Field centered on one cell. 250 by 250 pixels. Bone marrow smear: 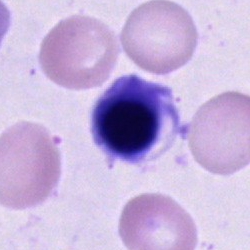

Q: What is shown here?
A: An unidentifiable cell.